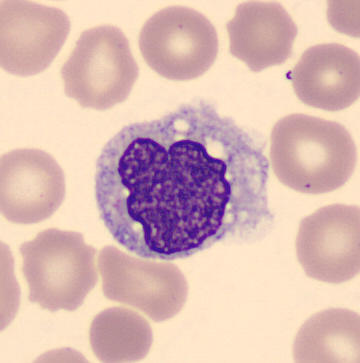 Q: Which cell type is shown here?
A: Monocyte.